Romanowsky stain; peripheral blood smear; 100× oil immersion: 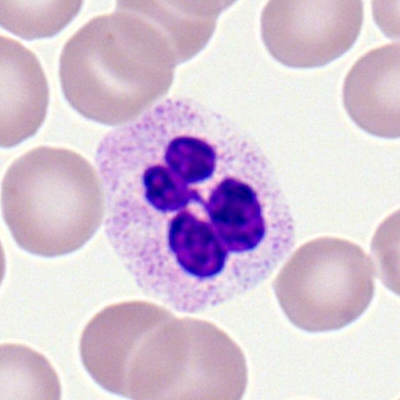
This is a neutrophil (segmented).